Bone marrow aspirate smear.
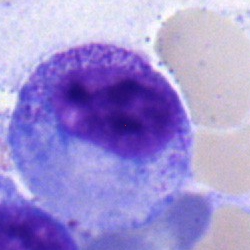 Cell type = promyelocyte.